Bone marrow smear.
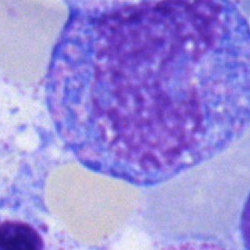 Q: Identify the cell.
A: It is a progranulocyte.